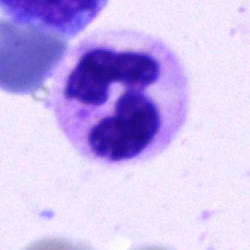Bone marrow aspirate smear, cell at the center — segmented neutrophil.